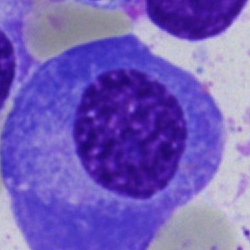A plasma cell.